Single-cell crop · bone marrow smear · 250×250
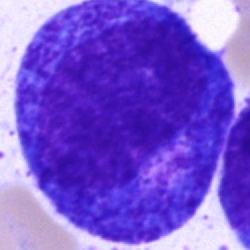

Q: What type of cell is this?
A: This is a progranulocyte.